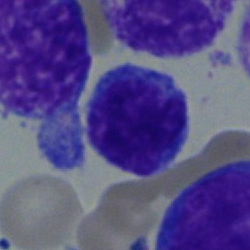

Q: What cell is this?
A: This is a lymphocyte.